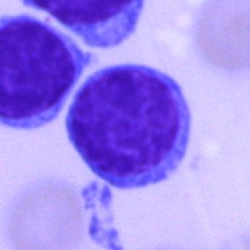
Impression — lymphocyte.